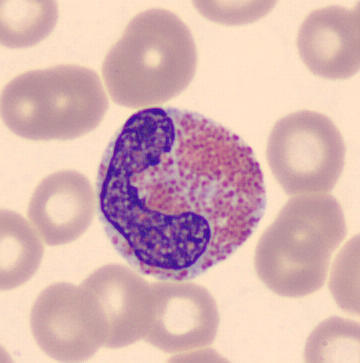
Image: Peripheral blood film · 360 by 363 pixels · field centered on one cell. Impression → eosinophil.